Bone marrow smear.
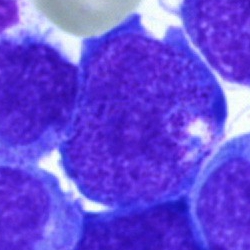
Showing a blast.